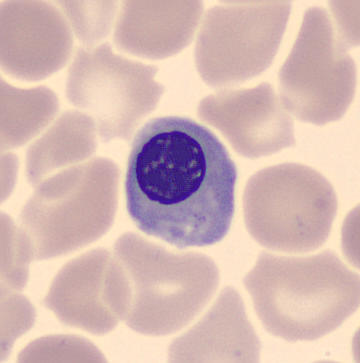Morphological class: nucleated red cell.

Peripheral blood film.